Peripheral blood film · 100× oil immersion.
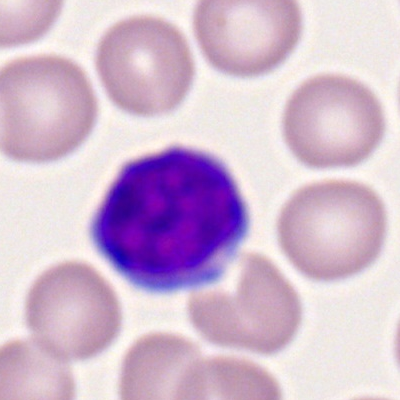

Cell — lymphocyte.